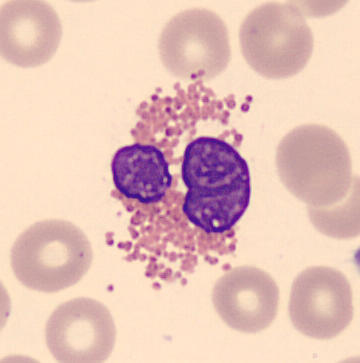
Image: Peripheral blood smear.

Q: What is shown here?
A: It is an eosinophil.